Bone marrow smear — 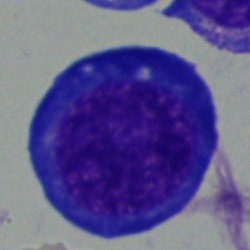

Cell = pronormoblast.